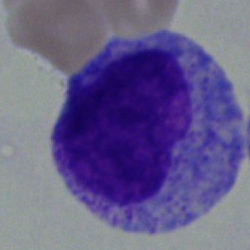Cell type = myelocyte.